Bone marrow smear; field centered on one cell
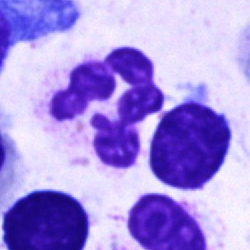The cell shown is a neutrophil (segmented).